Bone marrow aspirate smear; field centered on one cell; 250×250 px:
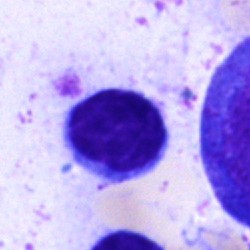
The cell shown is a lymphocyte.